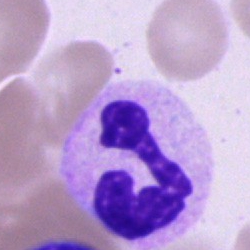
{"cell_type": "neutrophil (segmented)"}